Bone marrow smear — 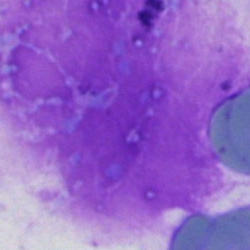Showing an artefact.